Bone marrow smear · 40× objective, oil immersion
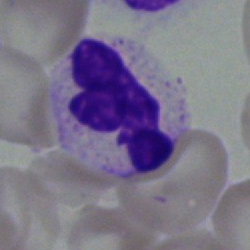

Q: Identify the cell.
A: It is a polymorphonuclear neutrophil.